MGG-stained · bone marrow smear: 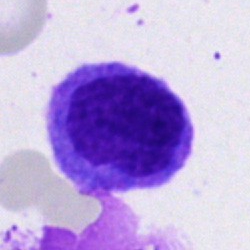Specimen: bone marrow aspirate smear.
Cell type: monocyte.